Bone marrow smear — 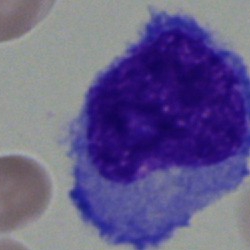Blast cell.